Cell of interest centered in the field · bone marrow smear: 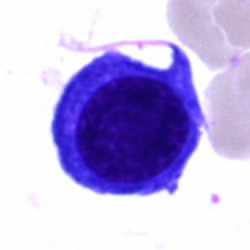

Showing a nucleated red blood cell.